Pappenheim-stained · bone marrow aspirate smear: 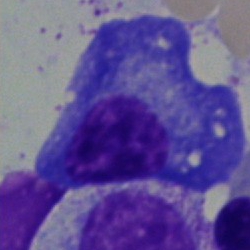

Morphological class = plasmacyte.